Bone marrow smear
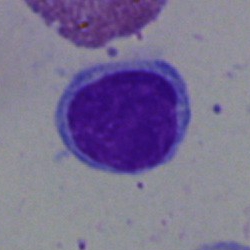

Specimen: bone marrow aspirate smear.
Morphological class: lymphocyte.